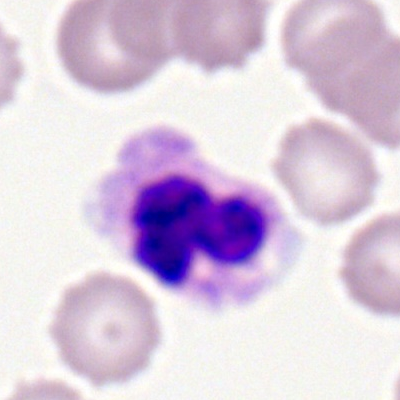

Impression → segmented neutrophil.